Bone marrow smear — 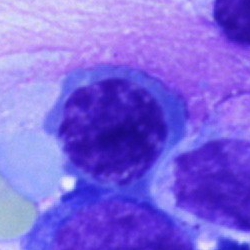 The classification is erythroblast.